MGG-stained. Image size 250×250. Bone marrow aspirate smear.
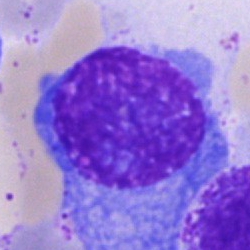 Q: Identify the cell.
A: It is a plasma cell.